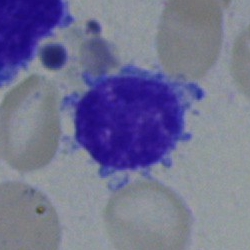
Morphology consistent with a lymphocyte.